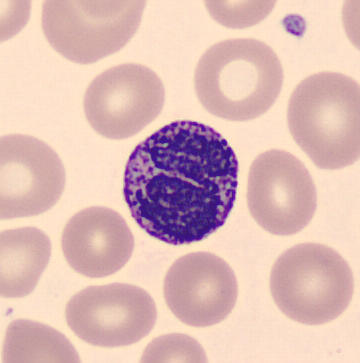
The cell type is basophilic granulocyte.

Acquisition: Field centered on one cell; 360 by 363 pixels; peripheral blood film.